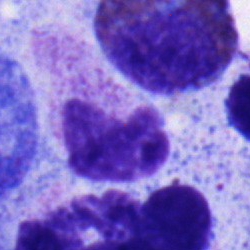 Q: What type of cell is this?
A: It is a metamyelocyte.